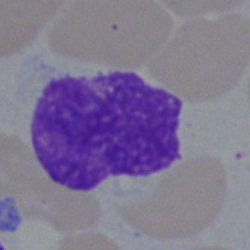
An artifact.